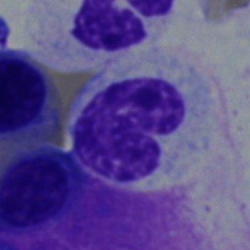Specimen: bone marrow smear.
Morphological class: stab cell.